250 by 250 pixels · bone marrow smear — 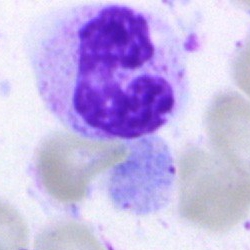 Q: Which cell type is shown here?
A: It is a neutrophil (segmented).